Cell of interest centered in the field · bone marrow smear — 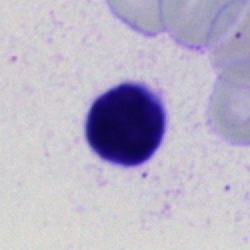

Q: Which cell type is shown here?
A: Lymphocyte.